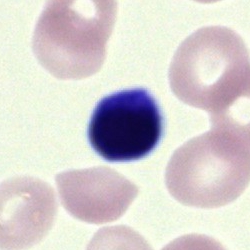
An artifact on a bone marrow smear.